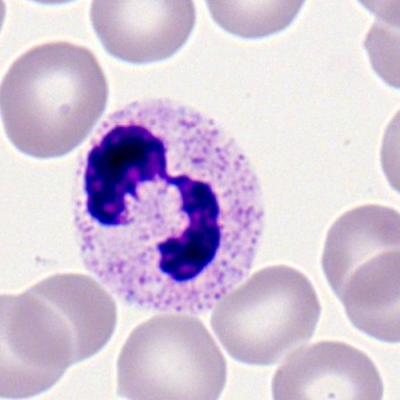
Showing a polymorphonuclear neutrophil.